Bone marrow aspirate smear:
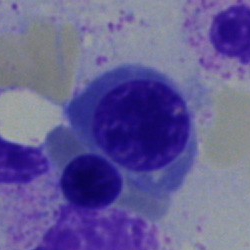Q: What cell is this?
A: A nucleated red cell.